40× oil immersion · Pappenheim-stained · bone marrow smear
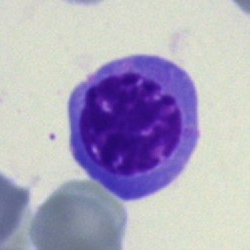
Morphology consistent with a nucleated red cell.